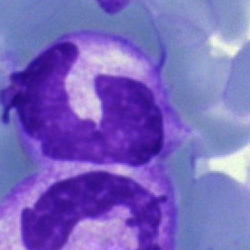
The cell is band neutrophil.